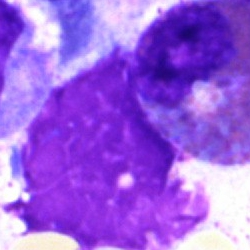
Cell type = artefact.